Brightfield, 40× oil-immersion objective. Bone marrow aspirate smear
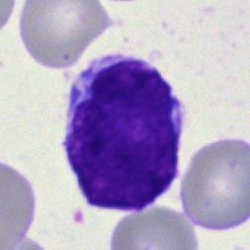

The morphological class is blast.